Cropped around one cell; bone marrow aspirate smear.
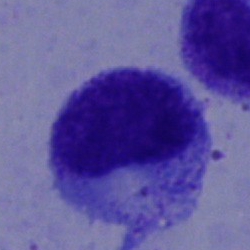

Specimen: bone marrow smear.
Morphological class: metamyelocyte.
Lineage: myeloid.